Image size 250×250; brightfield microscopy, 40× oil immersion; bone marrow smear
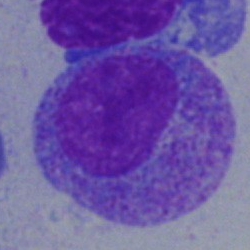 Morphological class = myelocyte.